Bone marrow aspirate smear. Field centered on one cell.
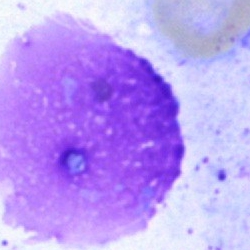 Cell at the center identified as an artifact.